Brightfield, 40× oil-immersion objective; Pappenheim-stained; bone marrow aspirate smear.
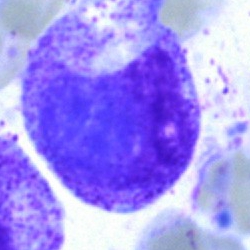Showing a metamyelocyte.